Bone marrow aspirate smear; cropped around one cell: 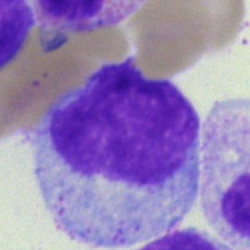
Classification — myelocyte.